Bone marrow aspirate smear: 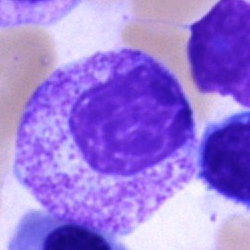 This is a myelocyte.